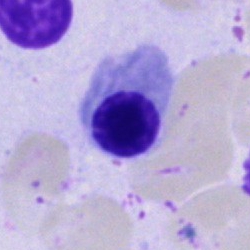
Morphology consistent with a normoblast.